Bone marrow smear
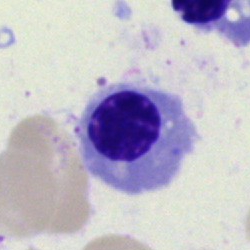 Impression → nucleated red blood cell.